Peripheral blood smear · cell of interest centered in the field.
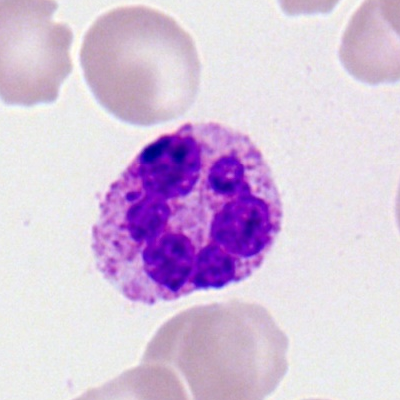

The cell type is basophilic granulocyte.